Single-cell crop · bone marrow smear · 250 by 250 pixels:
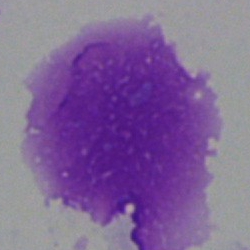

Morphology consistent with an artifact.